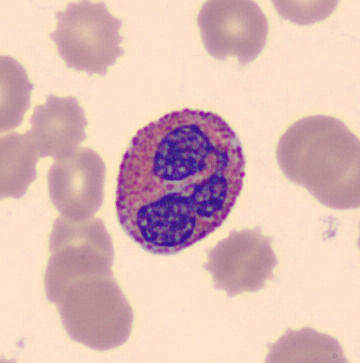 The classification is eosinophil.

Peripheral blood film.